Bone marrow smear — 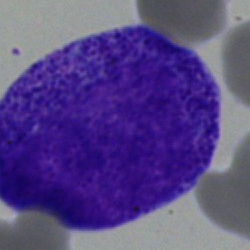This is a promyelocyte.